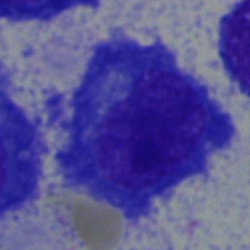Cell — plasmacyte.